Bone marrow aspirate smear: 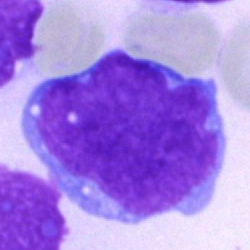 Specimen: bone marrow aspirate smear.
Cell type: blast cell.